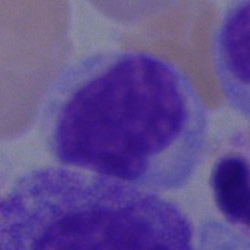 Morphology consistent with an artifact.